Bone marrow smear:
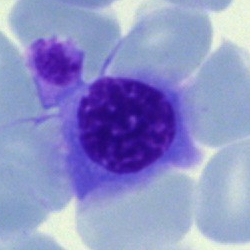 Erythroblast.